Brightfield microscopy, 40× oil immersion. Bone marrow aspirate smear
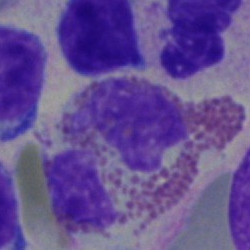
Q: What is the morphological classification of this cell?
A: Eosinophil.